Romanowsky stain. Peripheral blood film: 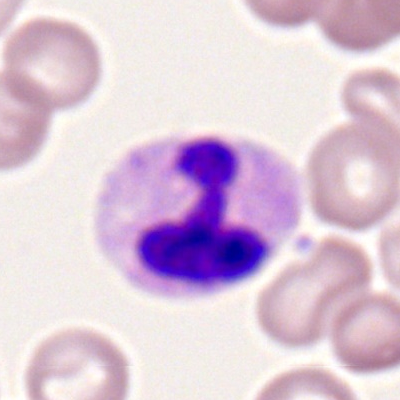 Q: What is shown here?
A: A segmented neutrophil.